Bone marrow smear: 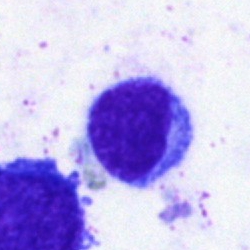

Cell type = lymphocyte.